Brightfield microscopy, 40× oil immersion. Bone marrow smear. Cell of interest centered in the field — 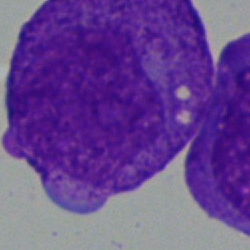 Specimen: bone marrow aspirate smear.
Cell: blast cell.